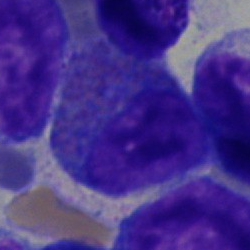

The classification is eosinophil.